Bone marrow aspirate smear — 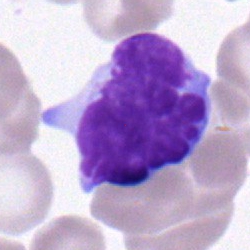 Morphology → lymphocyte.